Pappenheim-stained. Bone marrow aspirate smear: 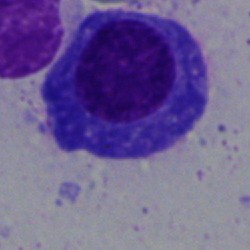 Cell type = plasma cell.